May-Grünwald-Giemsa/Pappenheim stain. Cropped around one cell. Bone marrow aspirate smear — 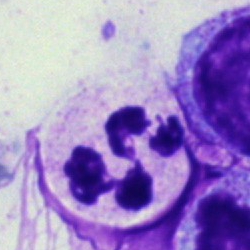
The cell is segmented neutrophil.